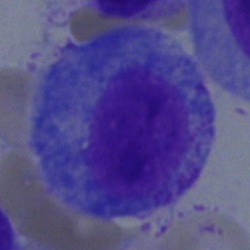
Cell at the center identified as a progranulocyte.